Peripheral blood film
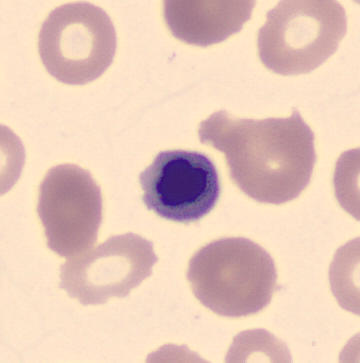

A nucleated red cell.